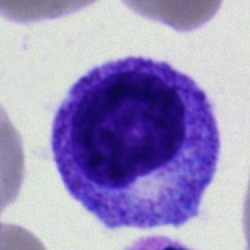

The cell shown is a promyelocyte.